May-Grünwald-Giemsa stain; bone marrow smear — 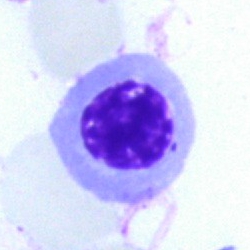
Q: What type of cell is this?
A: A normoblast.